40× oil immersion; bone marrow smear; Pappenheim-stained:
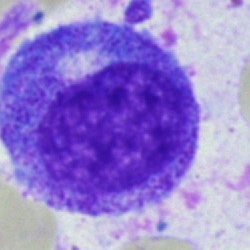

Specimen: bone marrow aspirate smear.
Cell: promyelocyte.
Lineage: myeloid.